Bone marrow smear — 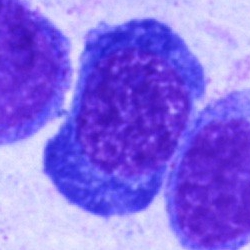
The cell is nucleated red cell.